Bone marrow aspirate smear
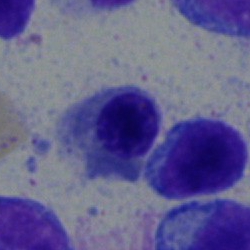

Showing a nucleated red cell.